Bone marrow aspirate smear.
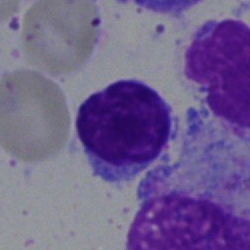Impression — lymphocyte.